Bone marrow smear: 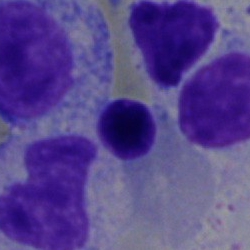

Morphology consistent with an erythroblast.